Bone marrow aspirate smear
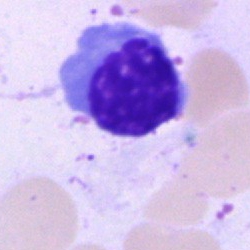
The cell shown is a normoblast.